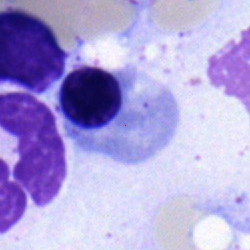
Specimen: bone marrow smear.
Morphological class: normoblast.